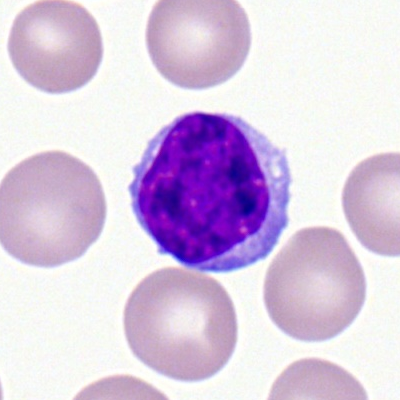{"cell_type": "typical lymphocyte"}